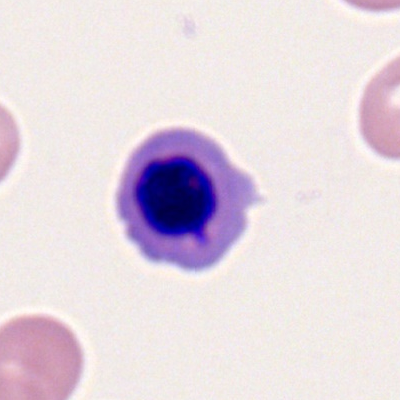
Cell = nucleated red blood cell.